Brightfield, 40× oil-immersion objective. Bone marrow aspirate smear:
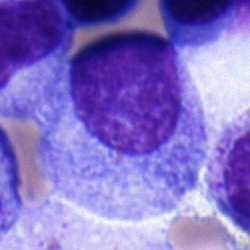Myelocyte.